Bone marrow aspirate smear: 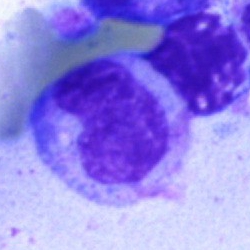Specimen: bone marrow smear.
Classification: band-form neutrophil.